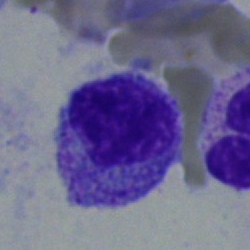
Impression — myelocyte.